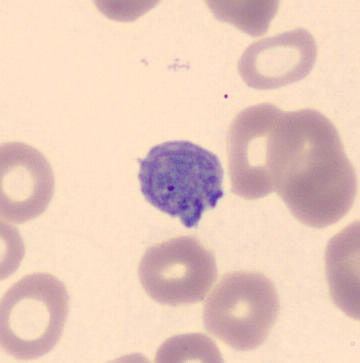 Image: Peripheral blood film. A platelet (thrombocyte).